Bone marrow aspirate smear:
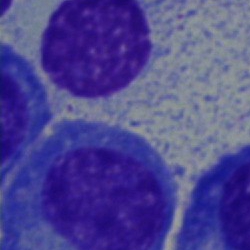Plasmacyte.